Bone marrow aspirate smear · image size 250×250 · brightfield, 40× oil-immersion objective — 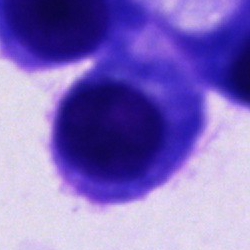
Classification: cell not matching the other categories.